250×250; bone marrow aspirate smear:
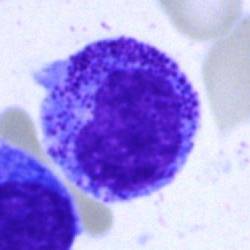 This is a progranulocyte.